Bone marrow smear
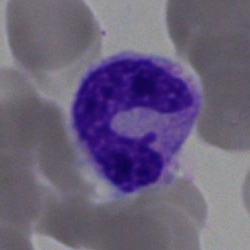 This is a band-form neutrophil.